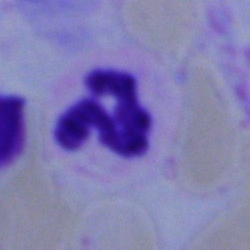Polymorphonuclear neutrophil.